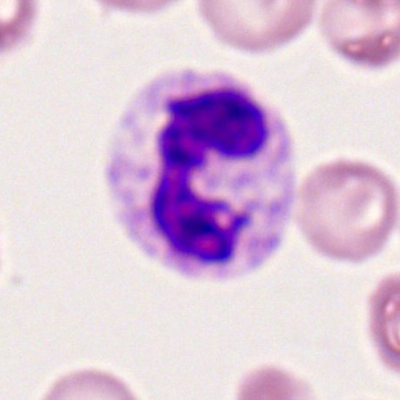Morphology consistent with a neutrophil (segmented).